Bone marrow aspirate smear:
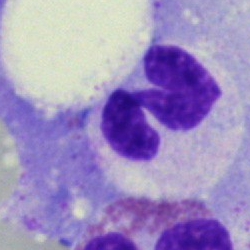

{"cell_type": "segmented neutrophil", "lineage": "myeloid"}